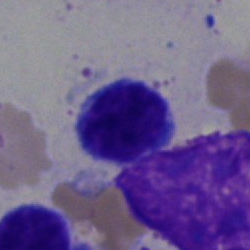{"cell_type": "lymphocyte"}